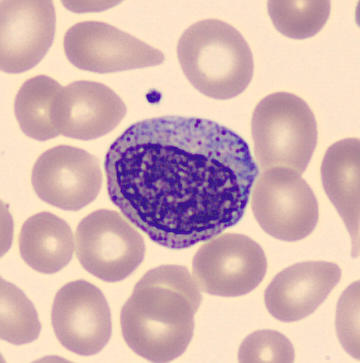 Image: May Grünwald-Giemsa stain · peripheral blood film.

Q: What is the morphological classification of this cell?
A: A myelocyte.